Bone marrow aspirate smear
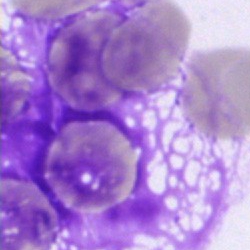 An artifact.